Cropped around one cell; bone marrow smear:
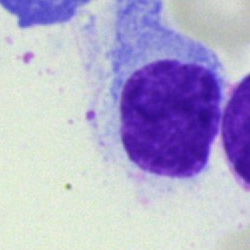
Impression → hairy cell.